Bone marrow aspirate smear; 250×250 px:
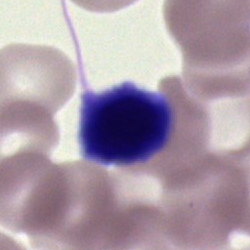

Specimen: bone marrow smear.
Cell: lymphocyte.
Lineage: lymphoid.